Bone marrow smear. 250 by 250 pixels:
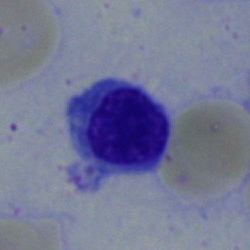 Showing a nucleated red cell.